Bone marrow smear — 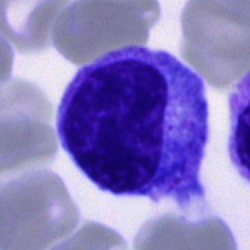
Q: What type of cell is this?
A: A myelocyte.